Bone marrow smear; May-Grünwald-Giemsa/Pappenheim stain; brightfield microscopy, 40× oil immersion.
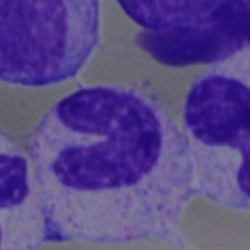A band neutrophil.